Bone marrow smear — 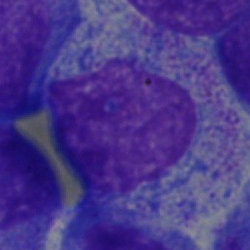

Specimen: bone marrow smear.
Cell: myelocyte.